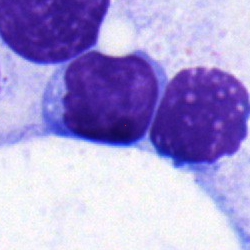

The classification is lymphocyte.